Bone marrow smear.
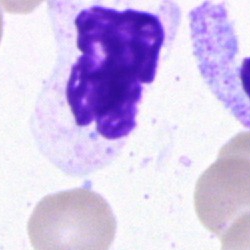The cell shown is an artefact.